Bone marrow aspirate smear; single-cell crop
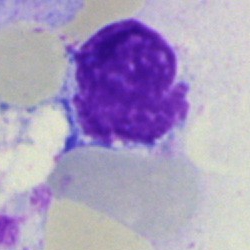Morphological class — artifact.